Bone marrow aspirate smear:
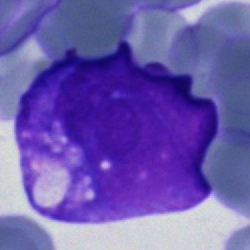

Cell type: blast.